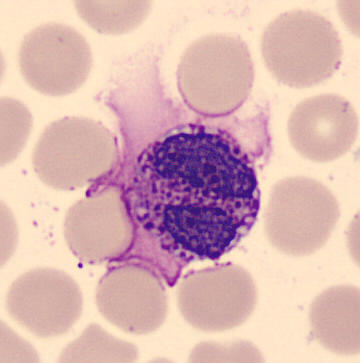 Image: Imaged on a CellaVision DM96 analyser; cell of interest centered in the field; peripheral blood film. A basophilic granulocyte.